Bone marrow aspirate smear. May-Grünwald-Giemsa stain. Single-cell crop.
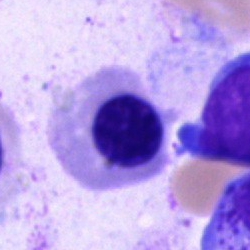
Morphological class: erythroblast.